Peripheral blood smear; brightfield, 100× oil-immersion objective — 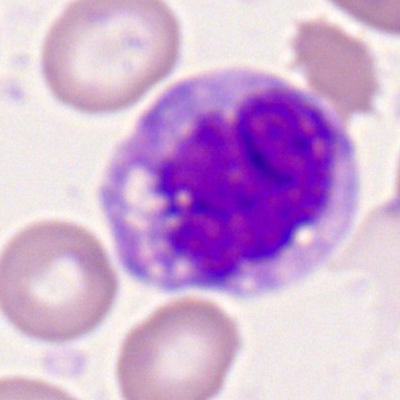

Specimen: peripheral blood film.
Morphological class: monocyte.